Bone marrow aspirate smear: 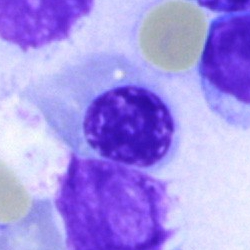

{"cell_type": "nucleated red blood cell", "lineage": "erythroid"}